Bone marrow aspirate smear · May-Grünwald-Giemsa/Pappenheim stain
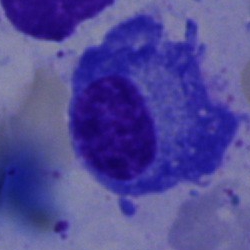Morphological class: plasma cell.